Bone marrow aspirate smear; cropped around one cell — 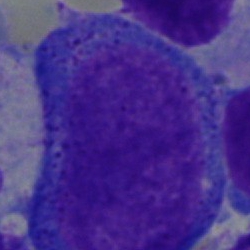

Morphology consistent with a progranulocyte.